Single-cell crop. Bone marrow aspirate smear. 40× objective, oil immersion — 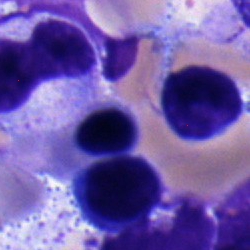
Cell — lymphocyte.